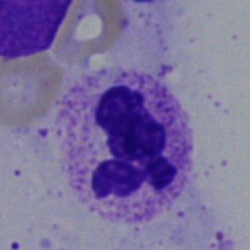A segmented neutrophil.